Bone marrow smear — 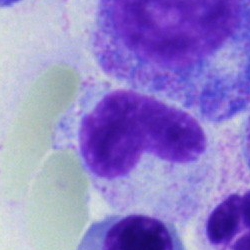Impression — stab cell.